Cropped around one cell; bone marrow smear; May-Grünwald-Giemsa stain
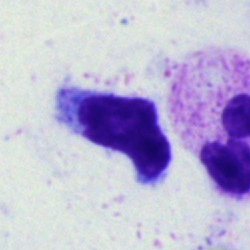 Morphological class = lymphocyte.